Field centered on one cell. Bone marrow smear.
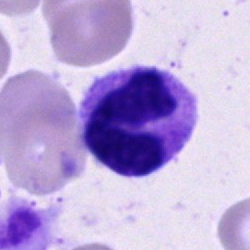
{"cell_type": "polymorphonuclear neutrophil"}